Peripheral blood smear: 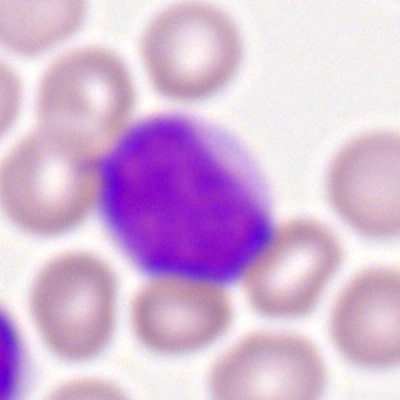 Showing a myeloblast.